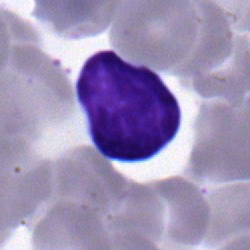

Cell: lymphocyte.